Bone marrow aspirate smear
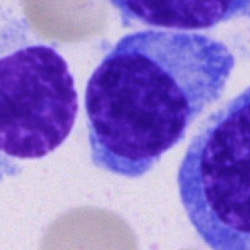

Morphology consistent with a plasma cell.